Bone marrow aspirate smear:
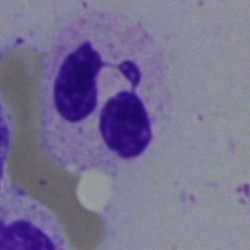
A polymorphonuclear neutrophil.